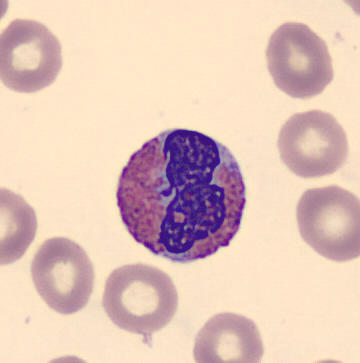From a peripheral blood smear: an eosinophil.